Bone marrow aspirate smear:
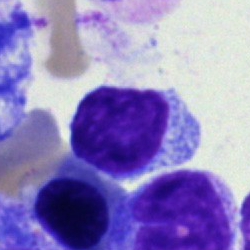{"cell_type": "lymphocyte"}